Bone marrow smear. 40× oil immersion:
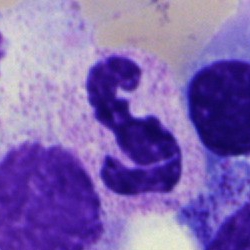

Morphological class: neutrophil (segmented).